Bone marrow smear: 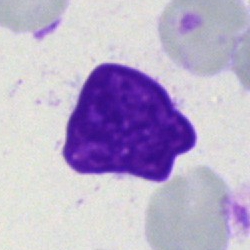

Q: What is shown here?
A: This is an artifact.